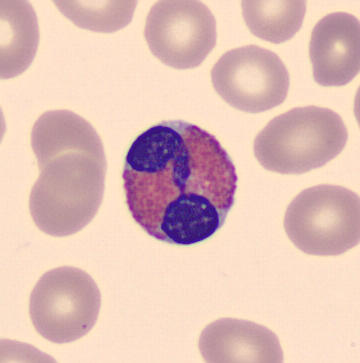

Classification — eosinophilic granulocyte.